Bone marrow smear.
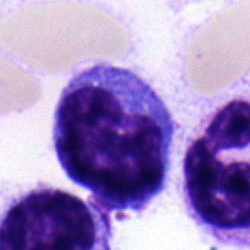 Morphological class — monocyte.